Bone marrow smear — 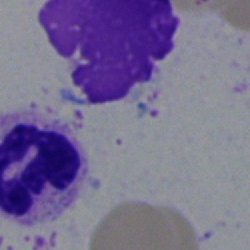 {"cell_type": "neutrophil (segmented)", "lineage": "myeloid"}